Bone marrow aspirate smear; brightfield, 40× oil-immersion objective.
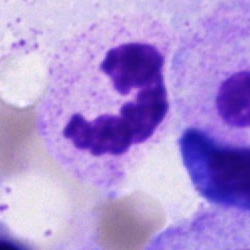Segmented neutrophil.